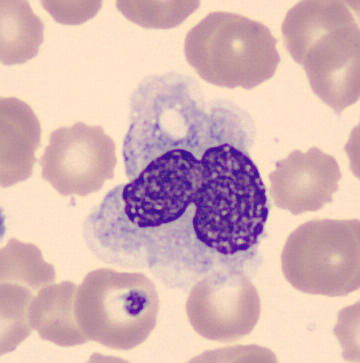Acquisition: Peripheral blood smear.

Q: What is shown here?
A: This is a monocyte.